Brightfield microscopy, 40× oil immersion · bone marrow smear — 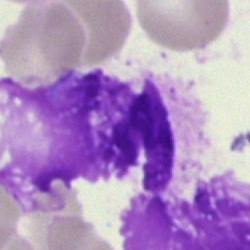 The cell type is artifact.